Field centered on one cell. Bone marrow aspirate smear. Image size 250×250:
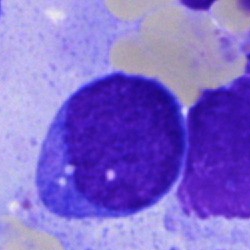

Showing a blast cell.